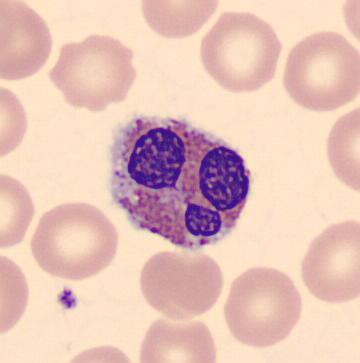Q: Identify the cell.
A: This is an eosinophil.